Peripheral blood film — 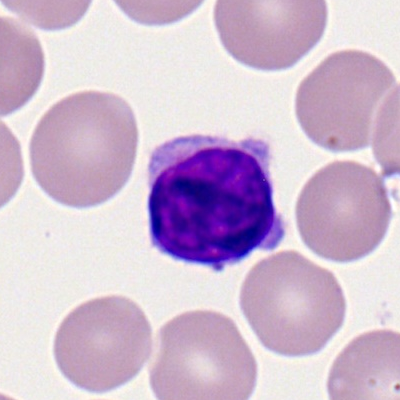 Cell at the center identified as a lymphocyte.